Bone marrow smear · brightfield, 40× oil-immersion objective · field centered on one cell
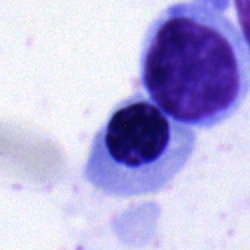
Specimen: bone marrow smear.
Cell type: nucleated red cell.